Bone marrow aspirate smear; image size 250×250.
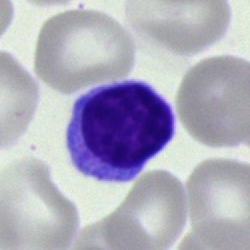

Q: What cell is this?
A: A lymphocyte.